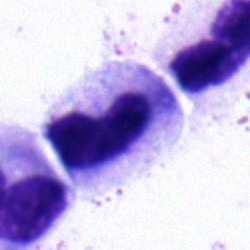Bone marrow aspirate smear, cell at the center — stab cell.